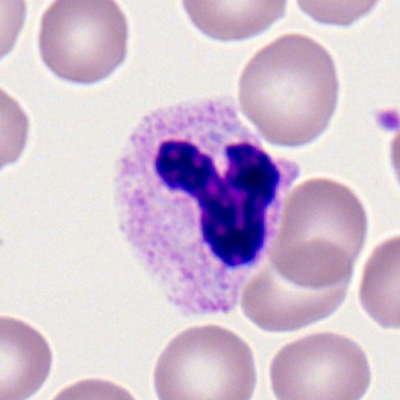
Cell type — neutrophil (segmented).